Field centered on one cell; bone marrow smear; May-Grünwald-Giemsa stain — 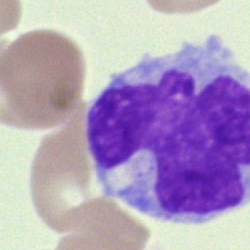

Cell = monocyte.